Bone marrow smear: 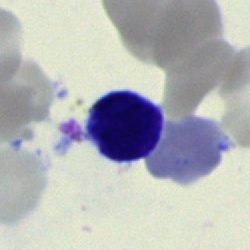

Morphological class: lymphocyte.